Peripheral blood film
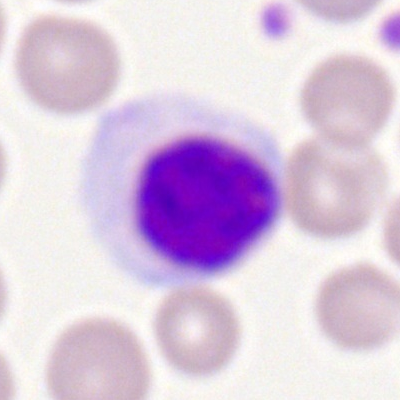
Morphology → lymphocyte.